Bone marrow aspirate smear; cropped around one cell — 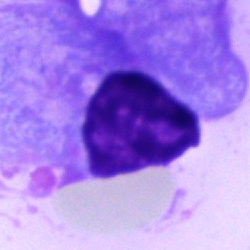 The classification is plasmacyte.